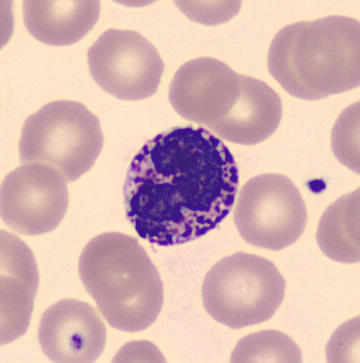 Image size 360×363 · automated cell imaging (CellaVision DM96) · peripheral blood film.
A basophilic granulocyte.